May-Grünwald-Giemsa-stained. Peripheral blood film. Cropped around one cell — 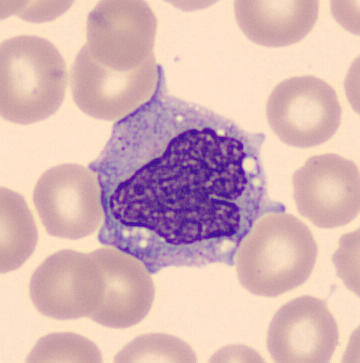The cell shown is a monocyte.